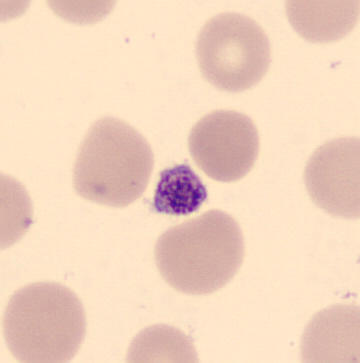
Preparation: Peripheral blood film.

{"cell_type": "platelet (thrombocyte)"}